Bone marrow aspirate smear: 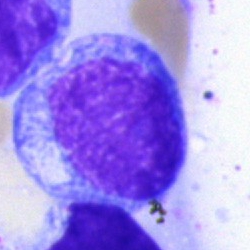
The cell type is blast cell.